Bone marrow aspirate smear
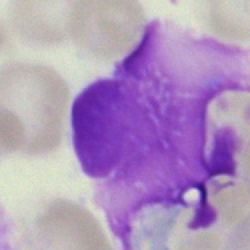 The classification is artifact.